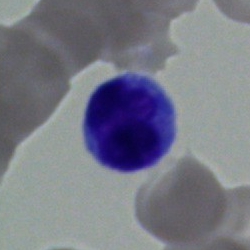Cell type — lymphocyte.